Bone marrow aspirate smear · brightfield microscopy, 40× oil immersion.
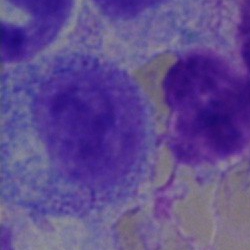Specimen: bone marrow smear.
Classification: myelocyte.